Bone marrow aspirate smear:
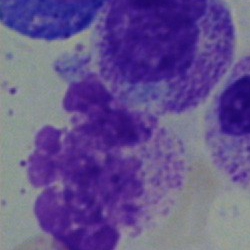 Morphology consistent with a neutrophil (segmented).